Bone marrow aspirate smear: 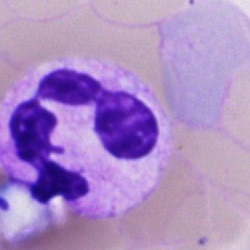{"cell_type": "segmented neutrophil", "lineage": "myeloid"}